Bone marrow aspirate smear.
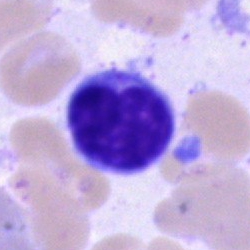
Morphology consistent with a lymphocyte.